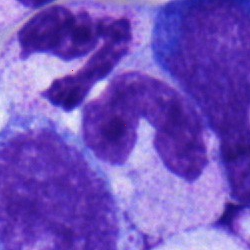Classification = band neutrophil.